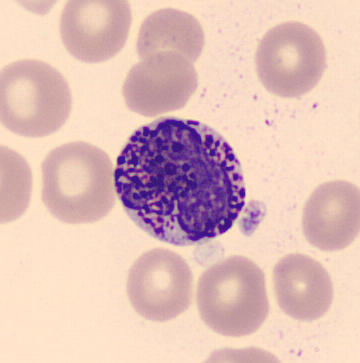
The classification is basophil.